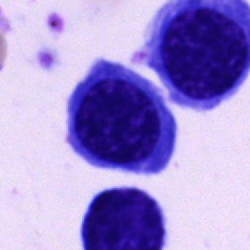

The cell shown is an erythroblast.